Cell of interest centered in the field; bone marrow aspirate smear; brightfield microscopy, 40× oil immersion
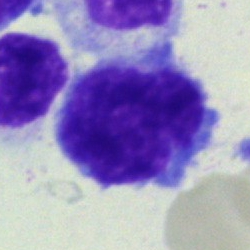Specimen: bone marrow aspirate smear.
Cell: blast cell.